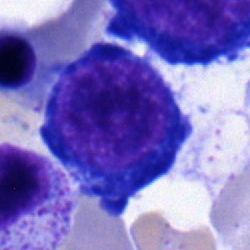

Morphological class = proerythroblast.